Cell of interest centered in the field. Peripheral blood smear. Brightfield, 100× oil-immersion objective: 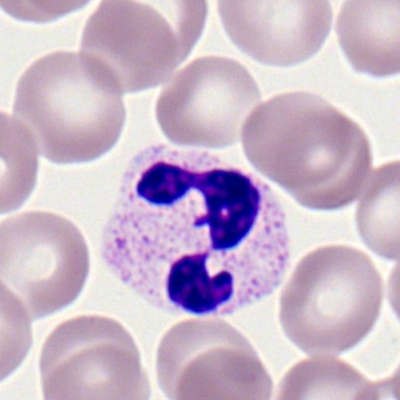Impression — neutrophil (segmented).